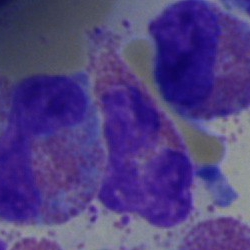
An eosinophil.